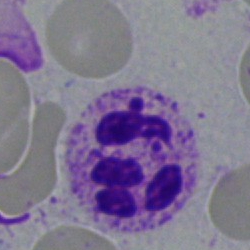
Cell at the center identified as a neutrophil (segmented).